Bone marrow smear — 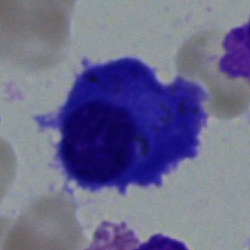Impression — plasmacyte.